Bone marrow smear. May-Grünwald-Giemsa stain. 250×250 px
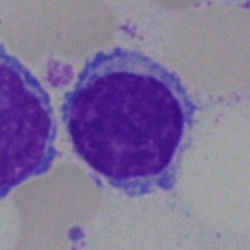This is a lymphocyte.